Bone marrow smear · MGG-stained · cell of interest centered in the field
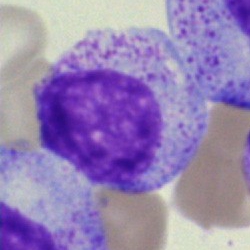
The classification is myelocyte.